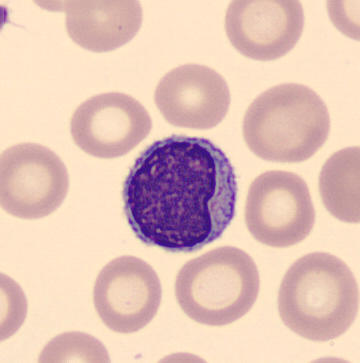 Specimen: peripheral blood film.
Morphological class: lymphocyte.
Lineage: lymphoid.